Bone marrow smear.
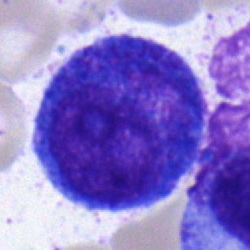
Q: What cell is this?
A: A promyelocyte.